40× oil immersion · bone marrow aspirate smear:
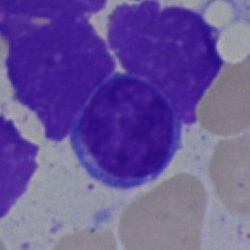 This is a lymphocyte.